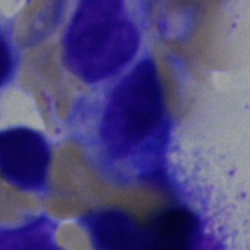 Cell — artifact.